Bone marrow smear · 40× oil immersion:
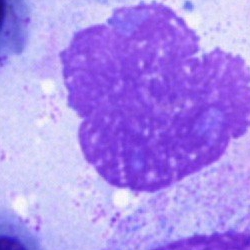
This is an artefact.